Field centered on one cell · peripheral blood smear · Romanowsky stain:
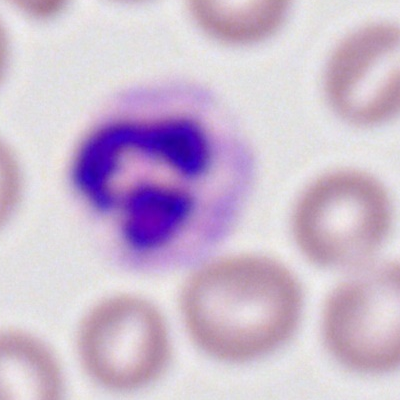

Specimen: peripheral blood film.
Cell type: polymorphonuclear neutrophil.